Peripheral blood film
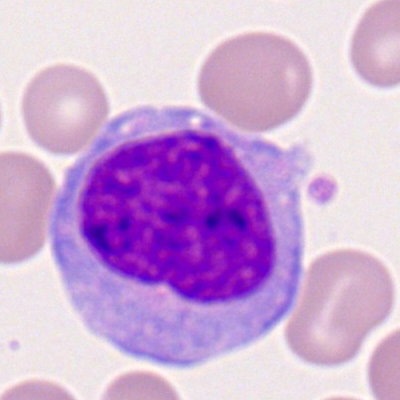 Showing a monocyte.